Bone marrow aspirate smear; May-Grünwald-Giemsa/Pappenheim stain; cell of interest centered in the field.
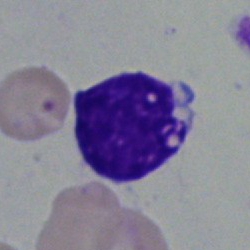
Impression → lymphocyte.